Romanowsky stain; peripheral blood smear: 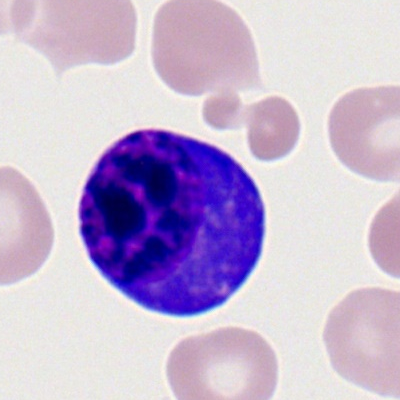
Q: What is the morphological classification of this cell?
A: It is a lymphocyte (atypical).